Brightfield, 40× oil-immersion objective. Bone marrow aspirate smear: 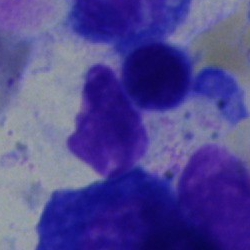Cell — normoblast.